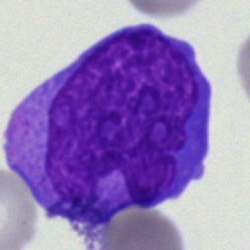Morphology — blast.